40× oil immersion · Pappenheim-stained · bone marrow smear — 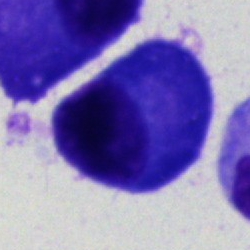

Cell — plasma cell.